Bone marrow smear. May-Grünwald-Giemsa stain: 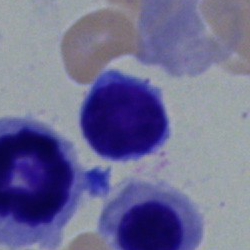

Morphological class — lymphocyte.